Bone marrow smear — 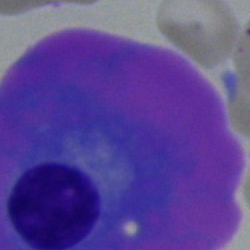

Morphology consistent with a plasma cell.